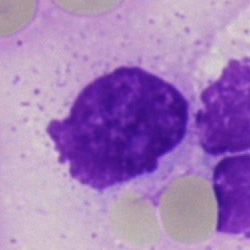 The cell shown is an artifact.